Bone marrow smear. Brightfield microscopy, 40× oil immersion — 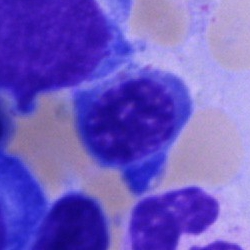
Showing a nucleated red cell.